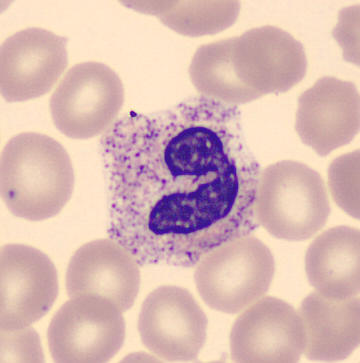Specimen: peripheral blood film.
Cell type: band neutrophil.